250 by 250 pixels · bone marrow smear — 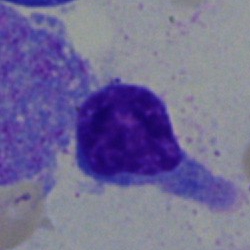
Specimen: bone marrow smear.
Morphological class: lymphocyte.
Lineage: lymphoid.